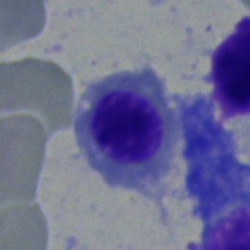Q: Which cell type is shown here?
A: A normoblast.